Brightfield, 40× oil-immersion objective; bone marrow aspirate smear — 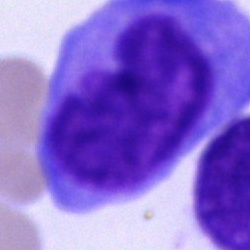 Morphological class — blast cell.